Peripheral blood film; Romanowsky stain — 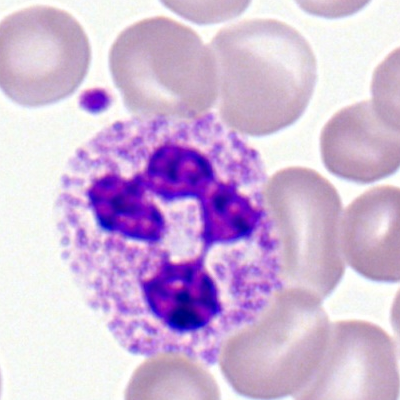
Impression → polymorphonuclear neutrophil.